Bone marrow aspirate smear.
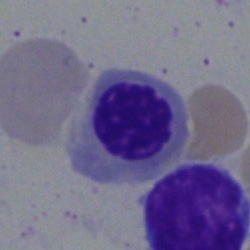 Classification: erythroblast.